Bone marrow smear.
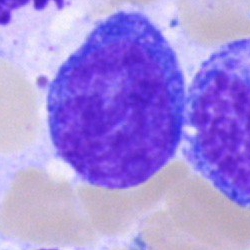
{"cell_type": "blast"}